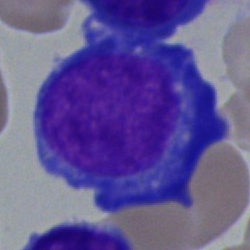
Impression → plasma cell.